Bone marrow aspirate smear. Image size 250×250 — 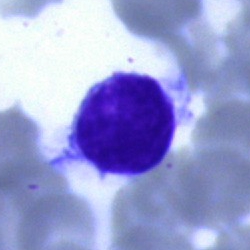

Q: Which cell type is shown here?
A: This is a lymphocyte.